Bone marrow aspirate smear · MGG-stained · 40× oil immersion: 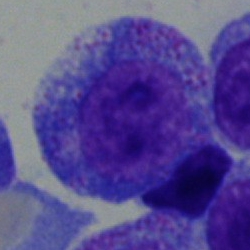Morphology → progranulocyte.